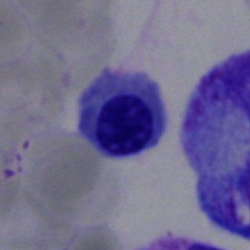 The cell type is nucleated red cell.